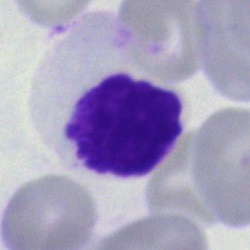Classification — artefact.